MGG-stained · single-cell crop · bone marrow aspirate smear.
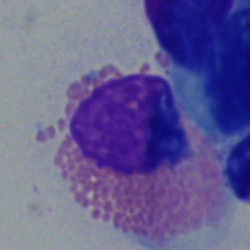 Specimen: bone marrow aspirate smear.
Cell type: eosinophilic granulocyte.